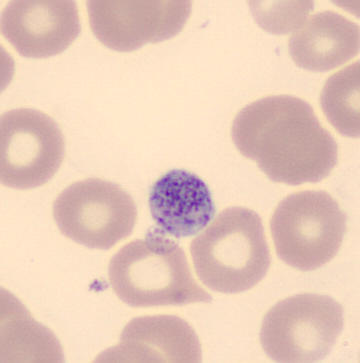Peripheral blood smear showing a platelet (thrombocyte).